Bone marrow aspirate smear. Brightfield microscopy, 40× oil immersion. 250×250 px
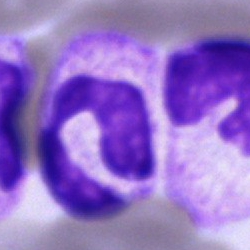 The cell shown is a segmented neutrophil.